Cropped around one cell; bone marrow smear:
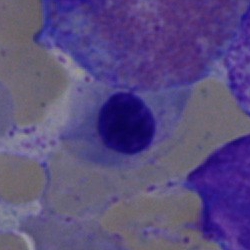

Cell: erythroblast.